Bone marrow smear. Brightfield, 40× oil-immersion objective
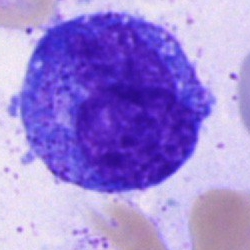Cell = progranulocyte.